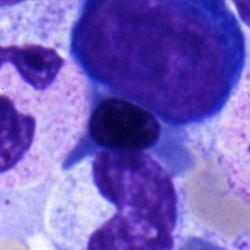 Bone marrow smear showing an erythroblast.